Bone marrow aspirate smear.
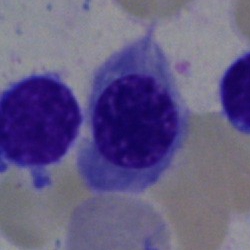 Showing a normoblast.